Peripheral blood smear: 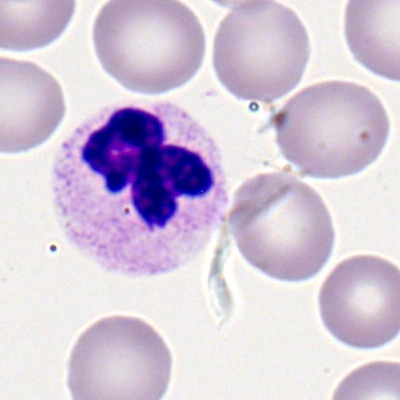Polymorphonuclear neutrophil.